Single-cell crop. Peripheral blood film: 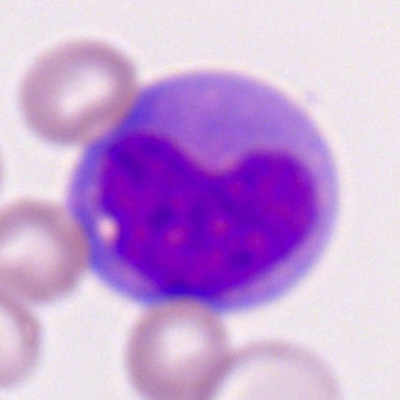The cell type is monocyte.